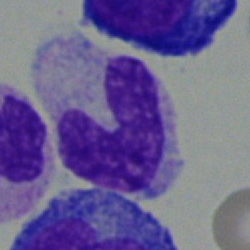 Specimen: bone marrow smear.
Classification: stab cell.
Lineage: myeloid.